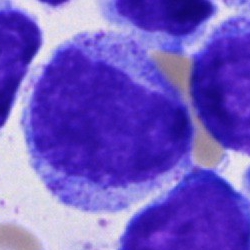
Q: Which cell type is shown here?
A: A promyelocyte.